Cropped around one cell; May-Grünwald-Giemsa/Pappenheim stain; bone marrow aspirate smear — 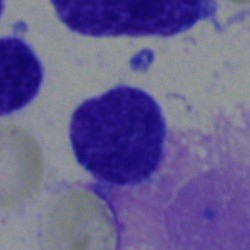Morphology — lymphocyte.